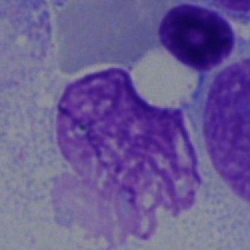 Morphology — artifact.